Field centered on one cell. Bone marrow smear. May-Grünwald-Giemsa stain:
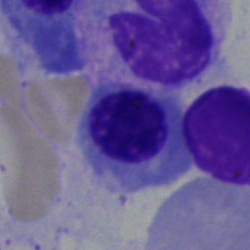

Cell at the center identified as a normoblast.